Bone marrow smear; 40× oil immersion
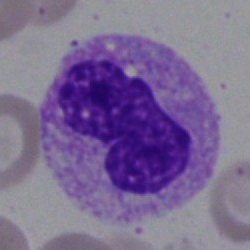 Cell = neutrophil (band).